Bone marrow smear · 40× oil immersion:
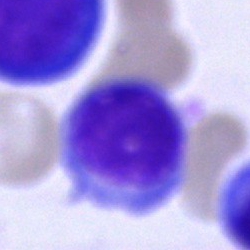
A plasmacyte.